Bone marrow smear · brightfield microscopy, 40× oil immersion:
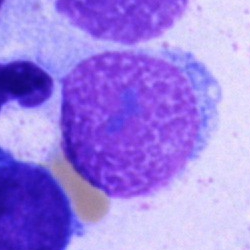 The classification is artefact.